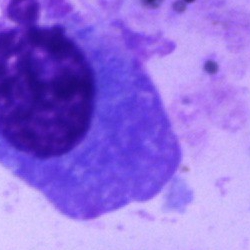
A plasmacyte on a bone marrow smear.